Bone marrow smear
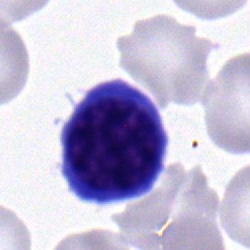
Q: What is the morphological classification of this cell?
A: This is a normoblast.